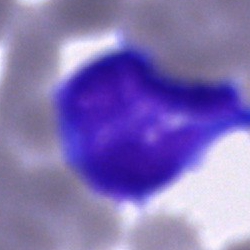
Q: What type of cell is this?
A: This is a blast.